Bone marrow aspirate smear. Pappenheim-stained: 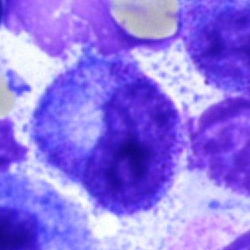The cell shown is a metamyelocyte.